Bone marrow aspirate smear — 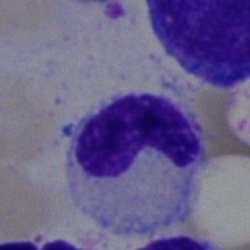Q: What is the morphological classification of this cell?
A: A band-form neutrophil.